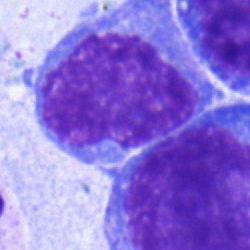
Classification = blast.